Bone marrow smear · 250×250 · brightfield, 40× oil-immersion objective
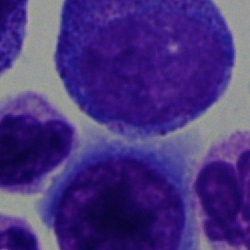
Specimen: bone marrow smear.
Cell: progranulocyte.